Bone marrow smear:
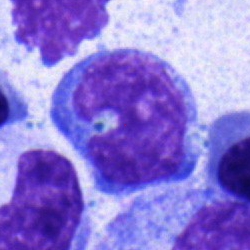
Cell type — monocyte.